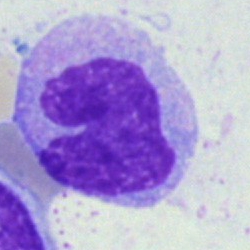

Cell type: monocyte.